Bone marrow aspirate smear.
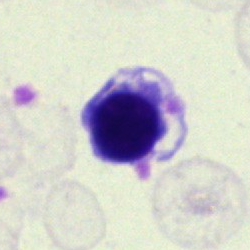

{"cell_type": "nucleated red blood cell"}